40× objective, oil immersion; bone marrow aspirate smear: 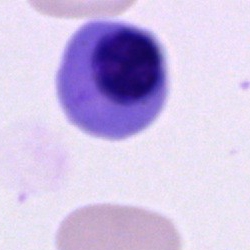Morphology consistent with a normoblast.